Image size 250×250; bone marrow smear:
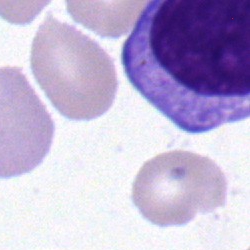

Q: Identify the cell.
A: A lymphocyte.